Bone marrow aspirate smear; May-Grünwald-Giemsa stain; 250×250 px — 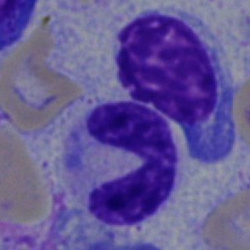 Specimen: bone marrow aspirate smear.
Cell type: band neutrophil.